Bone marrow smear: 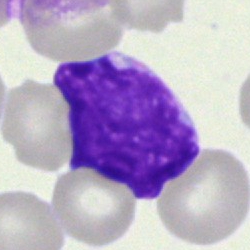 Morphology consistent with a blast.